Bone marrow aspirate smear · single-cell crop
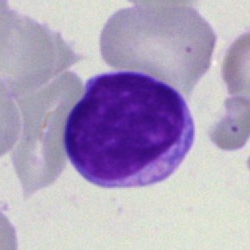
Q: Which cell type is shown here?
A: Lymphocyte.